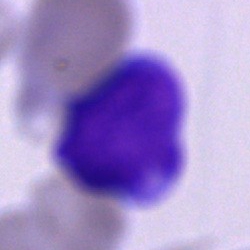Cell = unidentifiable cell.